Bone marrow smear:
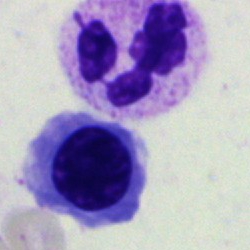

The classification is polymorphonuclear neutrophil.